Brightfield, 40× oil-immersion objective; bone marrow aspirate smear; Pappenheim-stained
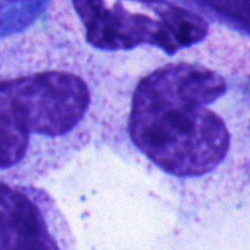 Showing a band-form neutrophil.